40× oil immersion. Bone marrow aspirate smear. 250 by 250 pixels
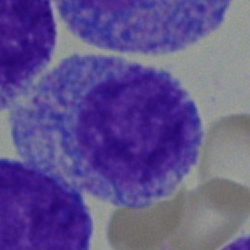Specimen: bone marrow aspirate smear.
Cell type: myelocyte.